Peripheral blood smear; 100× oil immersion; Romanowsky stain
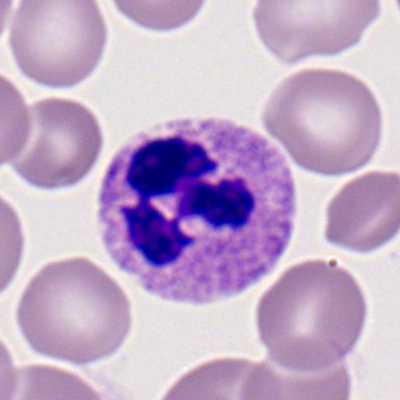Q: What type of cell is this?
A: It is a neutrophil (segmented).